Bone marrow smear:
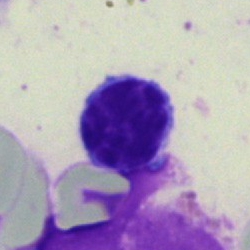 {"cell_type": "lymphocyte"}